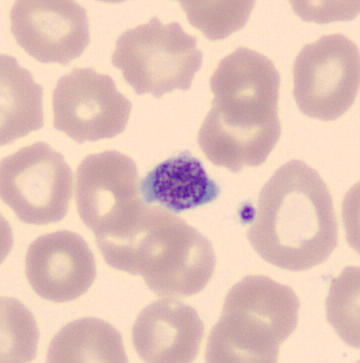 Preparation: Peripheral blood smear.
{"cell_type": "platelet"}